Bone marrow aspirate smear.
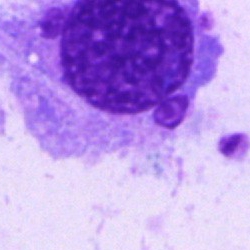

Classification = plasma cell.